Bone marrow smear: 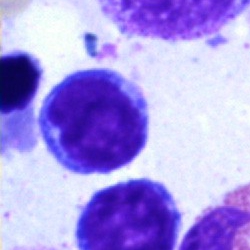 Cell type = lymphocyte.